Image size 250×250; bone marrow smear.
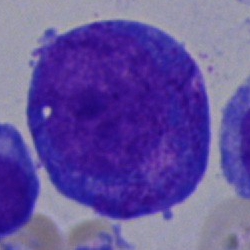 Cell type: promyelocyte.